Image size 250×250. Bone marrow aspirate smear — 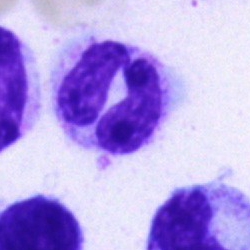

Morphology — neutrophil (segmented).